Bone marrow aspirate smear. Field centered on one cell: 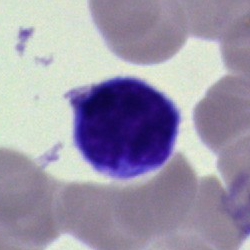Specimen: bone marrow smear.
Cell: lymphocyte.